Bone marrow aspirate smear — 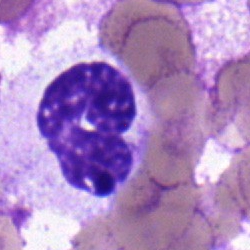

Morphology consistent with a stab cell.